Bone marrow smear · field centered on one cell — 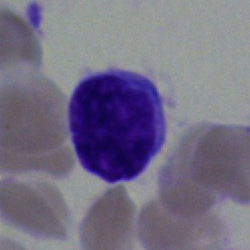 Specimen: bone marrow smear.
Classification: lymphocyte.